Bone marrow smear
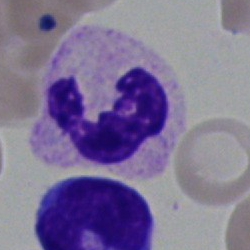
The morphological class is segmented neutrophil.